Bone marrow smear · 40× objective, oil immersion — 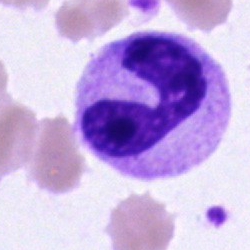
The cell shown is a band-form neutrophil.